Peripheral blood film · brightfield, 100× oil-immersion objective · 400 by 400 pixels.
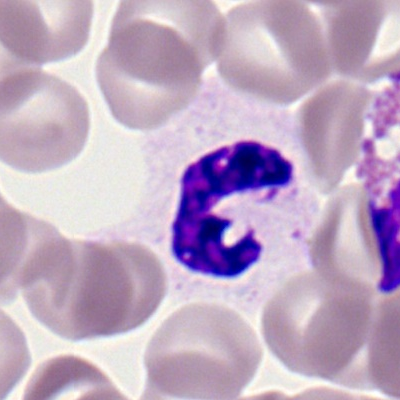 Morphology → segmented neutrophil.